100× oil immersion; peripheral blood smear
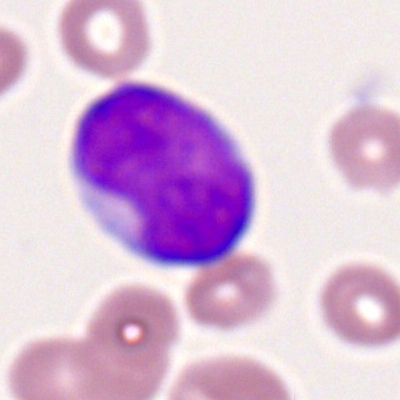

Impression — myeloblast.